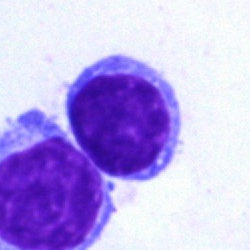 Bone marrow aspirate smear, cell at the center — lymphocyte.